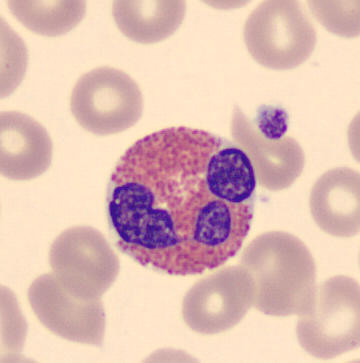

Morphology — eosinophilic granulocyte.